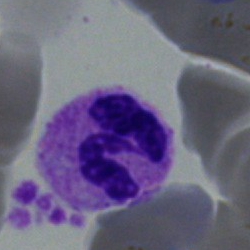 Q: Identify the cell.
A: It is a neutrophil (segmented).